40× objective, oil immersion · bone marrow smear · cropped around one cell — 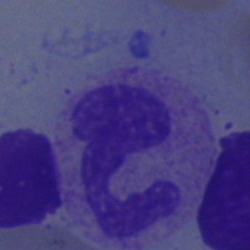 Specimen: bone marrow smear.
Classification: polymorphonuclear neutrophil.
Lineage: myeloid.